Bone marrow aspirate smear.
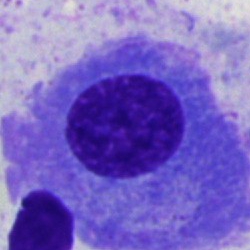Q: Which cell type is shown here?
A: Plasmacyte.